Bone marrow aspirate smear. May-Grünwald-Giemsa/Pappenheim stain: 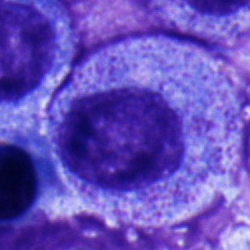
Morphology → myelocyte.